Bone marrow aspirate smear — 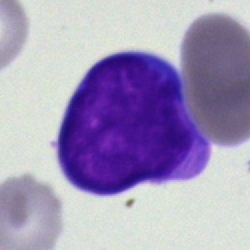
Cell type = blast.